Bone marrow smear
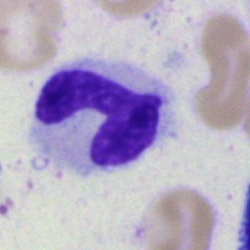

Specimen: bone marrow smear.
Morphological class: polymorphonuclear neutrophil.
Lineage: myeloid.